Field centered on one cell · bone marrow smear
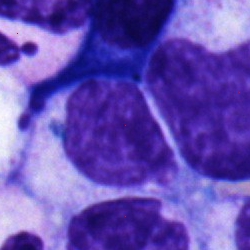Classification — lymphocyte.